Bone marrow smear · cropped around one cell — 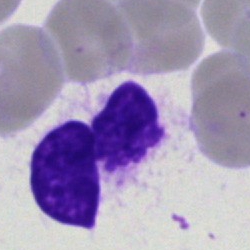

Morphology — artifact.